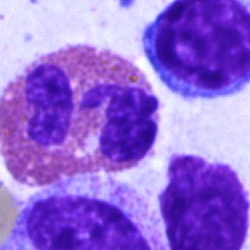

The cell shown is an eosinophil.